Bone marrow aspirate smear.
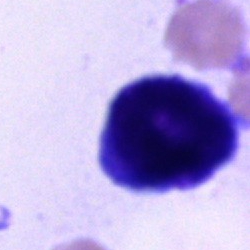Showing an unidentifiable cell.